Bone marrow smear; image size 250×250; 40× oil immersion — 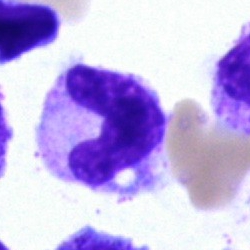 Cell = band-form neutrophil.